Bone marrow smear; field centered on one cell.
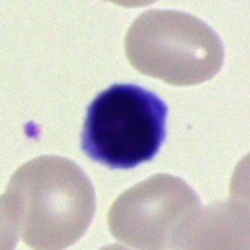

Specimen: bone marrow aspirate smear.
Morphological class: lymphocyte.
Lineage: lymphoid.